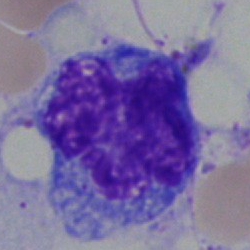 The classification is monocyte.